Bone marrow smear · May-Grünwald-Giemsa/Pappenheim stain — 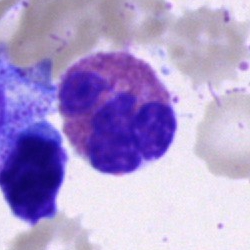
Classification — eosinophil.